Peripheral blood film · 100× oil immersion, 14.14 px/µm.
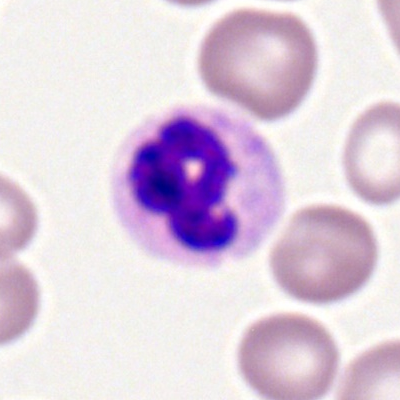 Q: Identify the cell.
A: Neutrophil (segmented).